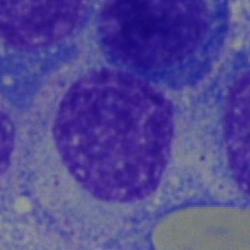Cell: plasma cell.